Pappenheim-stained · cropped around one cell · bone marrow smear — 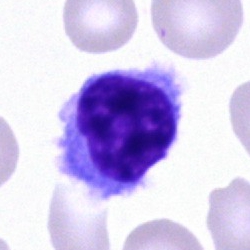
Q: What cell is this?
A: It is a lymphocyte.